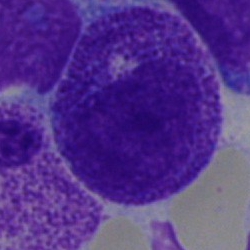 Specimen: bone marrow smear.
Cell type: myelocyte.
Lineage: myeloid.